Bone marrow smear: 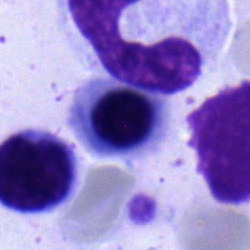 Q: What is the morphological classification of this cell?
A: A normoblast.